Bone marrow smear — 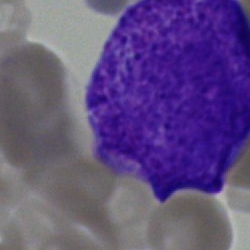 Cell = blast.